Pappenheim-stained; bone marrow smear: 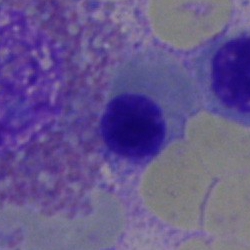 Specimen: bone marrow aspirate smear.
Morphological class: nucleated red blood cell.
Lineage: erythroid.